250×250 px · bone marrow aspirate smear · single-cell crop:
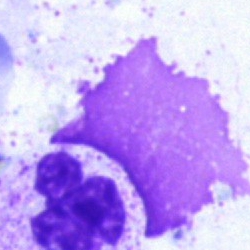 Morphology → artefact.